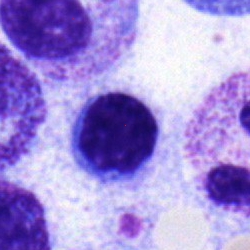

Classification = lymphocyte.